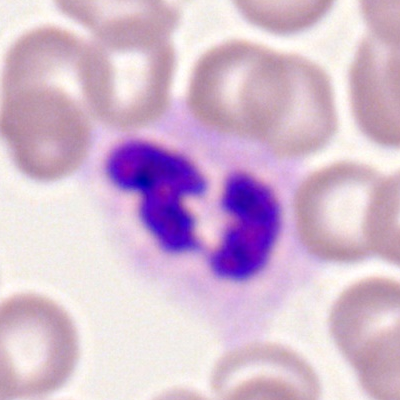

The cell shown is a segmented neutrophil.